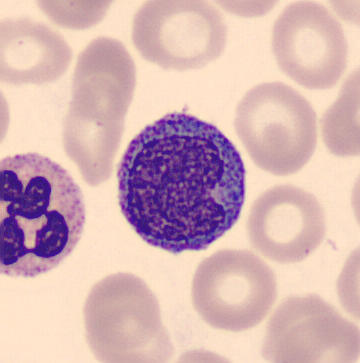
Showing a monocyte.
Preparation: Peripheral blood smear. Automated cell imaging (CellaVision DM96).